250 by 250 pixels · bone marrow smear
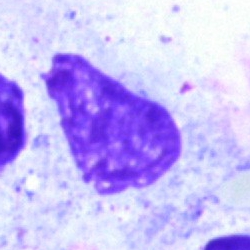Specimen: bone marrow smear.
Cell: artifact.